Bone marrow aspirate smear: 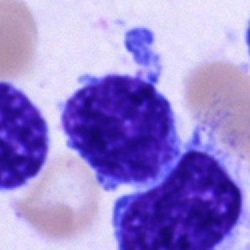 Q: What is shown here?
A: A lymphocyte.